Bone marrow smear. Cropped around one cell. 40× oil immersion — 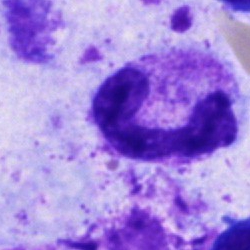Morphology — band neutrophil.